Bone marrow aspirate smear:
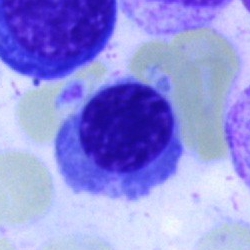

Morphological class: normoblast.